Bone marrow aspirate smear — 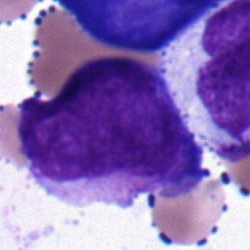 The morphological class is blast.